Bone marrow smear. 250×250 px:
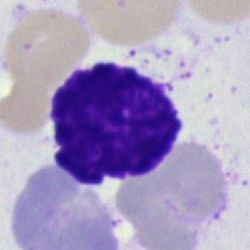

Morphological class = artifact.